Bone marrow smear
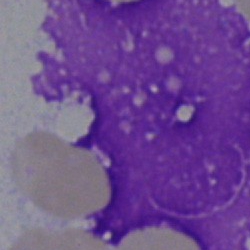

{"cell_type": "artifact"}